Single-cell crop · bone marrow smear — 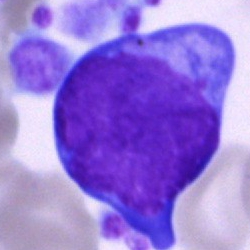

Morphological class — blast.